Bone marrow aspirate smear; brightfield, 40× oil-immersion objective:
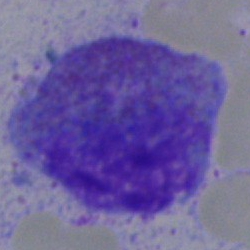
Morphological class — eosinophil.